May-Grünwald-Giemsa/Pappenheim stain · image size 250×250 · bone marrow smear — 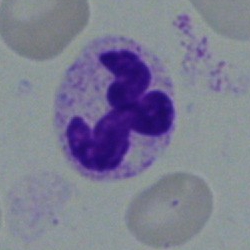

Classification = neutrophil (segmented).